Pappenheim-stained. Bone marrow smear — 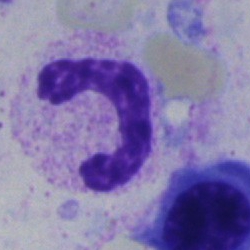

Morphology → neutrophil (segmented).